Bone marrow aspirate smear · 250 by 250 pixels · 40× objective, oil immersion:
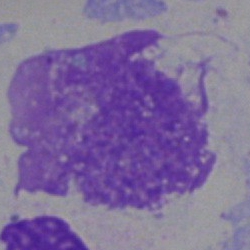 Showing an artifact.